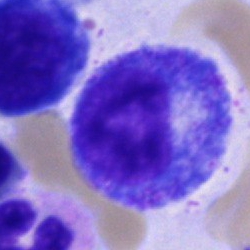Classification — promyelocyte.